Bone marrow smear:
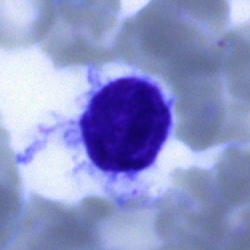
A lymphocyte.